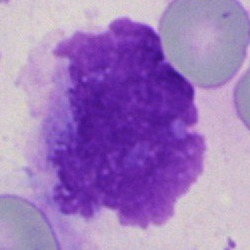Specimen: bone marrow smear.
Cell: artefact.